May-Grünwald-Giemsa stain · bone marrow smear · 250 by 250 pixels — 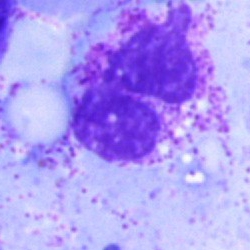 The cell shown is an artefact.